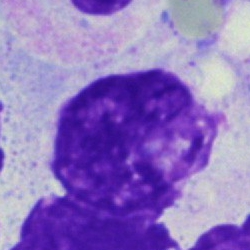 Classification = artifact.